Bone marrow smear.
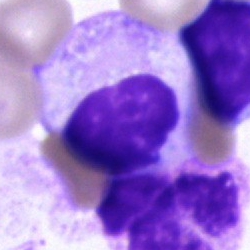
Q: Identify the cell.
A: This is an unidentifiable cell.